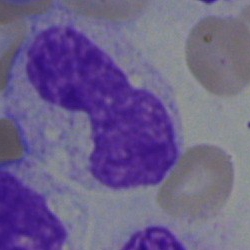A monocyte.